Bone marrow smear
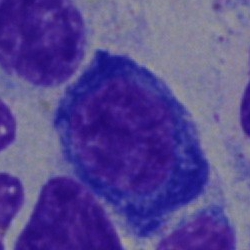Q: Which cell type is shown here?
A: This is a nucleated red blood cell.